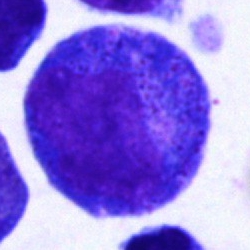

The cell shown is a promyelocyte.